Bone marrow smear.
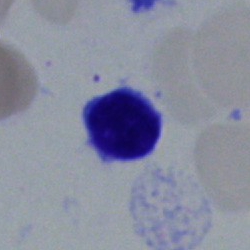

Morphological class — lymphocyte.